Bone marrow aspirate smear · cropped around one cell — 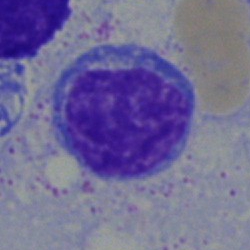 {"cell_type": "nucleated red blood cell"}